Cell of interest centered in the field; bone marrow aspirate smear.
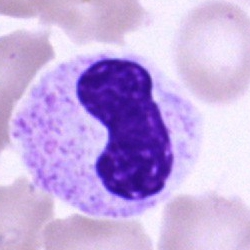 Morphology — band neutrophil.